Bone marrow aspirate smear · cell of interest centered in the field.
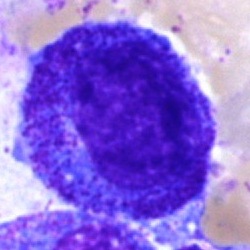

Showing a progranulocyte.